Bone marrow smear:
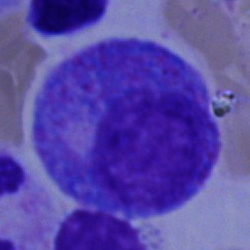

Q: Which cell type is shown here?
A: It is a progranulocyte.